Peripheral blood smear — 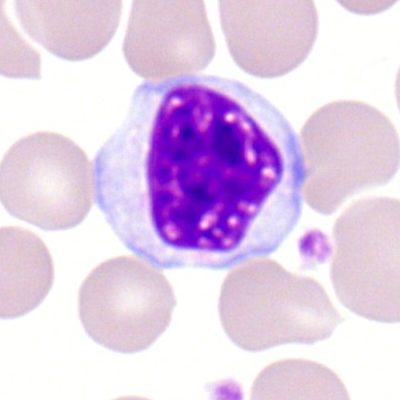 Specimen: peripheral blood smear.
Morphological class: typical lymphocyte.